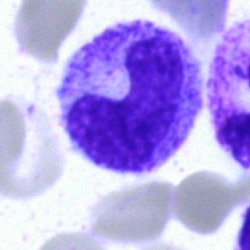 The cell shown is a band-form neutrophil.